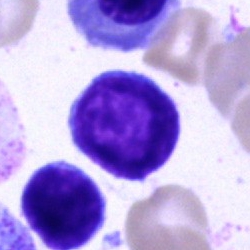 Q: What is shown here?
A: It is a lymphocyte.